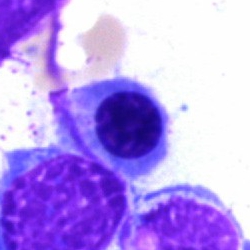Bone marrow smear showing a nucleated red cell.